Bone marrow smear
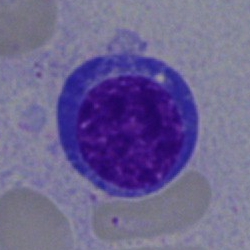Q: What is shown here?
A: A nucleated red blood cell.